May-Grünwald-Giemsa stain. Bone marrow aspirate smear — 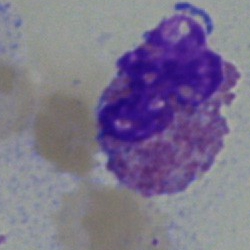The cell is eosinophil.